Pappenheim-stained; cell of interest centered in the field; bone marrow smear:
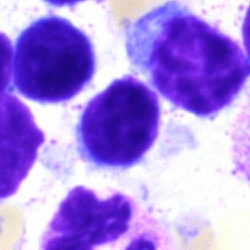
Classification: lymphocyte.